Cell of interest centered in the field · bone marrow aspirate smear · 250×250
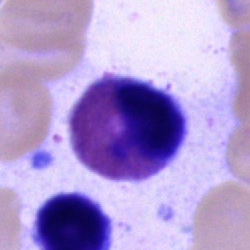
Q: What type of cell is this?
A: It is an eosinophil.